Bone marrow smear
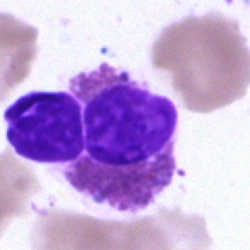

Cell: eosinophilic granulocyte.